Peripheral blood film · 100× oil immersion, 14.14 px/µm · field centered on one cell:
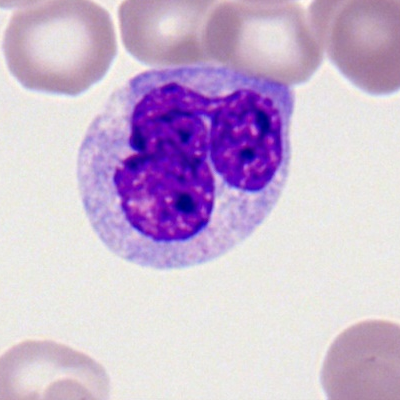

Q: What is the morphological classification of this cell?
A: It is a monocyte.